40× oil immersion; bone marrow smear — 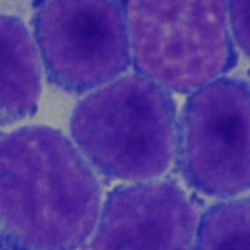

Impression — lymphocyte.